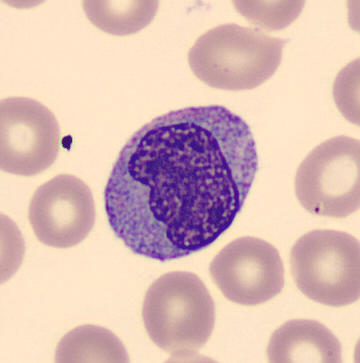
Impression — monocyte.